Bone marrow aspirate smear
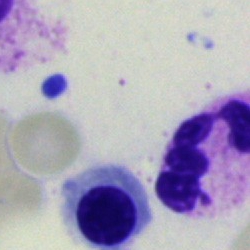 Segmented neutrophil.